Field centered on one cell · bone marrow aspirate smear: 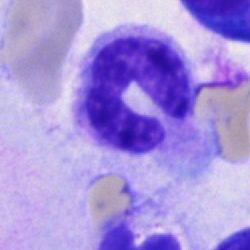
Q: What is shown here?
A: A stab cell.